Bone marrow smear — 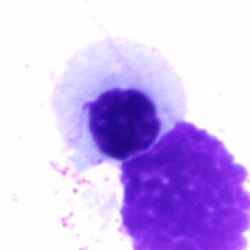
Classification: erythroblast.